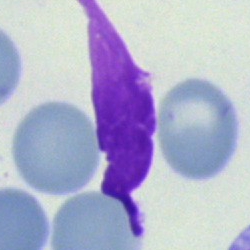

Cell type: artefact.